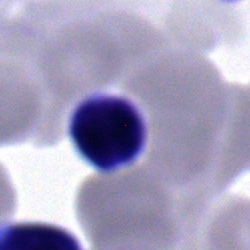 Q: What type of cell is this?
A: Lymphocyte.